Bone marrow smear.
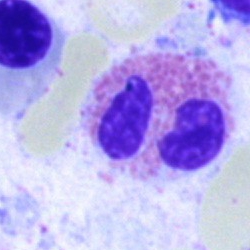 Showing an eosinophilic granulocyte.